40× oil immersion; bone marrow aspirate smear; 250 by 250 pixels
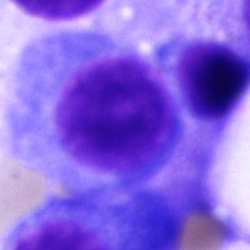
A plasma cell.